Bone marrow aspirate smear — 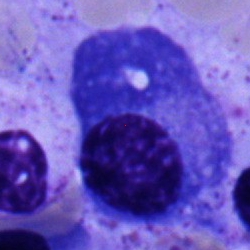

Specimen: bone marrow smear.
Cell type: plasmacyte.